Cropped around one cell · bone marrow smear · Pappenheim-stained: 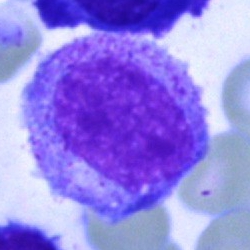

This is a promyelocyte.